Bone marrow smear: 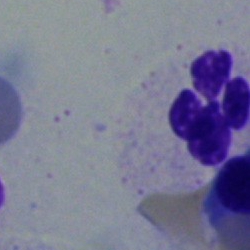

Classification = polymorphonuclear neutrophil.